Cropped around one cell. Bone marrow aspirate smear. Image size 250×250 — 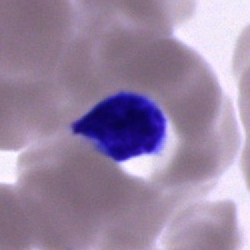Q: What cell is this?
A: This is a lymphocyte.